Bone marrow aspirate smear — 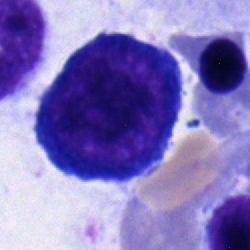 Showing a pronormoblast.